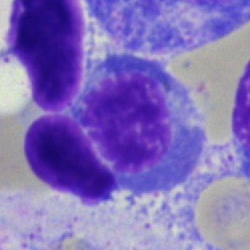

A nucleated red cell.